Bone marrow aspirate smear.
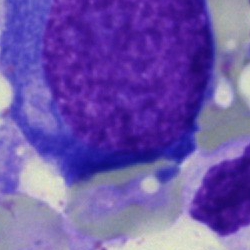Morphology consistent with a pronormoblast.